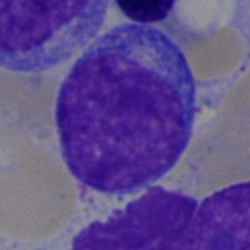Specimen: bone marrow aspirate smear.
Morphological class: blast.